Bone marrow aspirate smear · Pappenheim-stained:
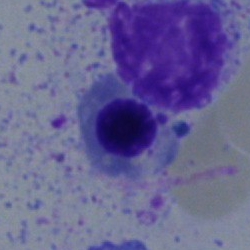The cell type is nucleated red blood cell.